250×250 px. Bone marrow aspirate smear: 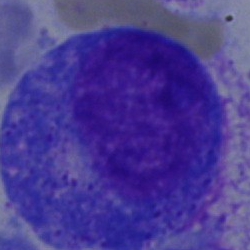
Cell at the center identified as a promyelocyte.